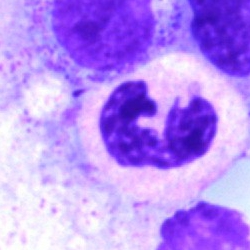
Q: Which cell type is shown here?
A: Polymorphonuclear neutrophil.